Bone marrow aspirate smear; 40× objective, oil immersion; 250 by 250 pixels
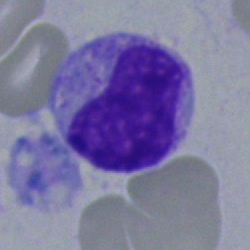
Cell = monocyte.